Bone marrow aspirate smear:
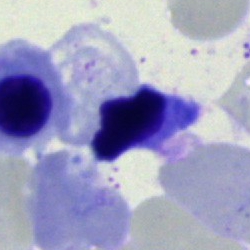

Specimen: bone marrow smear.
Classification: normoblast.
Lineage: erythroid.